Image size 250×250; bone marrow aspirate smear; 40× objective, oil immersion.
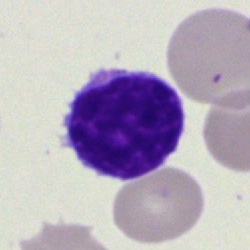
Lymphocyte.